Cropped around one cell; bone marrow aspirate smear; 40× oil immersion:
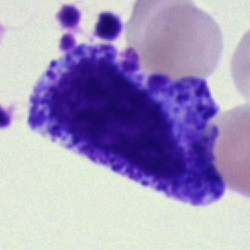 The cell is promyelocyte.